Bone marrow aspirate smear: 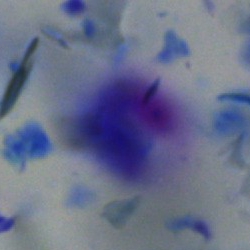 Q: What is shown here?
A: An artefact.